Bone marrow aspirate smear:
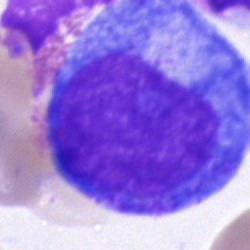

The morphological class is promyelocyte.